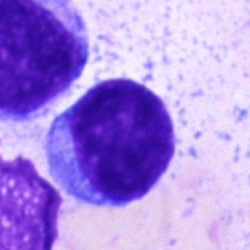Morphology — blast.